Bone marrow smear.
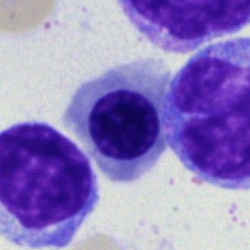

Nucleated red cell.